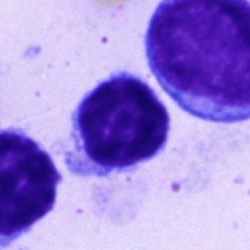

A lymphocyte.